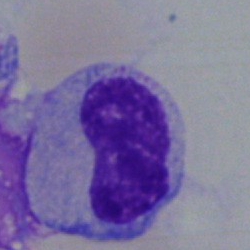 The cell shown is a band neutrophil.